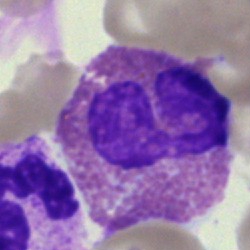Impression → eosinophil.